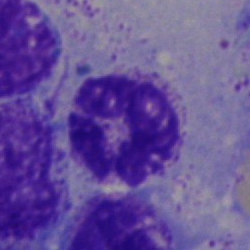
Single-cell crop from a bone marrow smear: neutrophil (segmented).